Bone marrow smear: 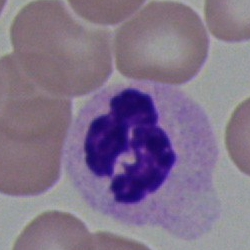Q: What cell is this?
A: This is a segmented neutrophil.